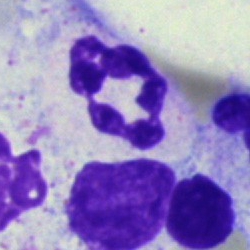
Q: What is the morphological classification of this cell?
A: A polymorphonuclear neutrophil.